Cell of interest centered in the field · bone marrow smear.
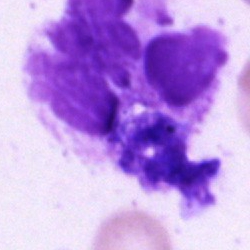Specimen: bone marrow smear.
Cell type: artefact.